Bone marrow smear: 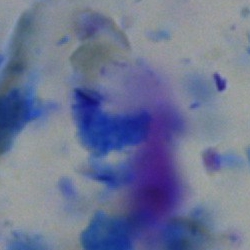This is an artifact.